250 by 250 pixels. 40× oil immersion. Bone marrow smear.
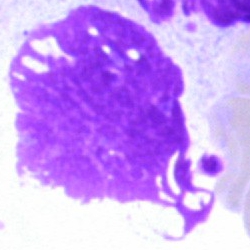
Morphology consistent with an artefact.